Bone marrow aspirate smear
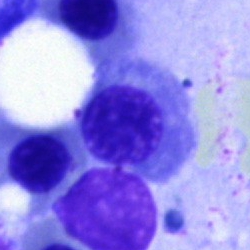 {"cell_type": "erythroblast"}